Peripheral blood film · single-cell crop
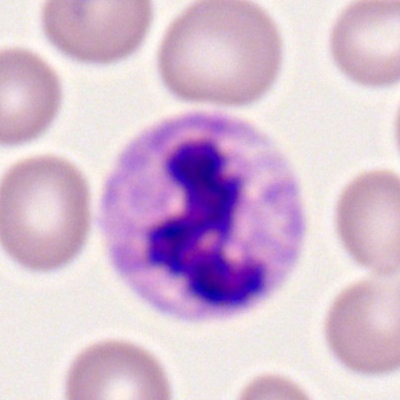

The cell is polymorphonuclear neutrophil.